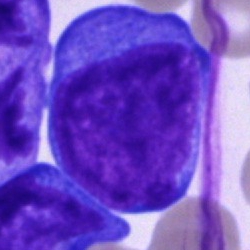

Bone marrow smear showing a blast.